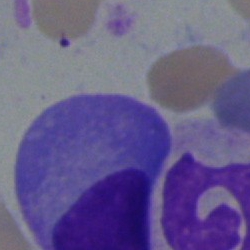
Q: What is the morphological classification of this cell?
A: It is a plasma cell.